Bone marrow aspirate smear:
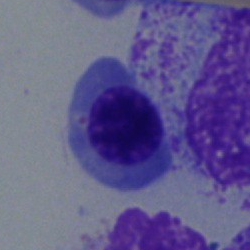 Showing an erythroblast.